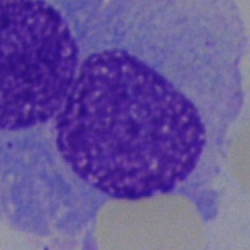

Specimen: bone marrow smear.
Morphological class: plasmacyte.
Lineage: lymphoid.